Bone marrow smear. Field centered on one cell
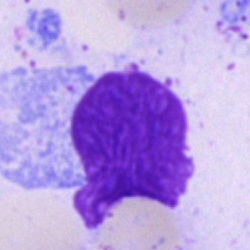 Impression — artifact.